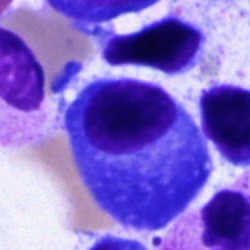

Bone marrow smear showing a plasmacyte.